Bone marrow smear
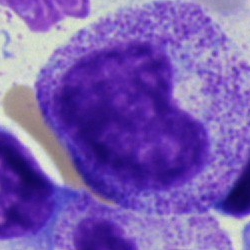 The cell type is progranulocyte.